Cell of interest centered in the field · peripheral blood film: 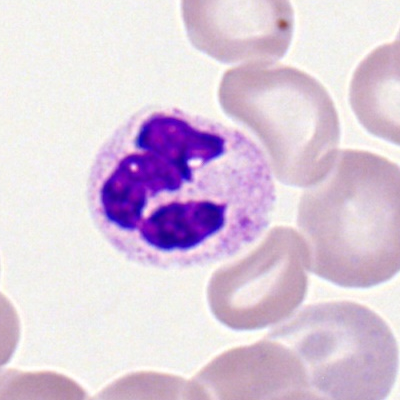

{"cell_type": "polymorphonuclear neutrophil"}